MGG-stained; bone marrow aspirate smear — 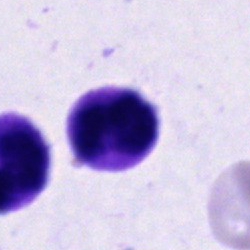An unidentifiable cell.